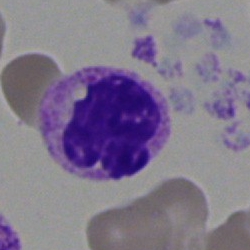

Q: What is the morphological classification of this cell?
A: This is a neutrophil (segmented).